Single-cell crop; bone marrow aspirate smear: 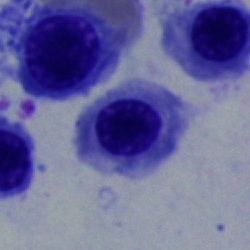
Specimen: bone marrow smear.
Cell: nucleated red cell.